Bone marrow aspirate smear · May-Grünwald-Giemsa/Pappenheim stain · 40× oil immersion
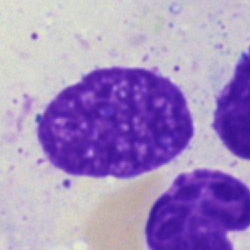
Classification = artifact.